Peripheral blood film: 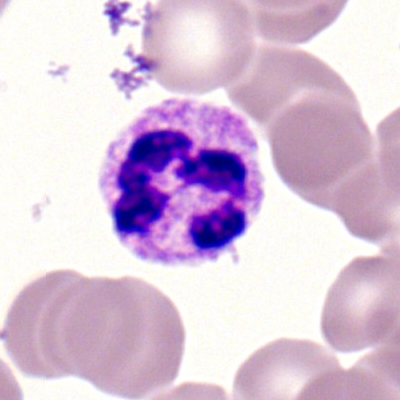
Q: What type of cell is this?
A: It is a neutrophil (segmented).